Bone marrow smear.
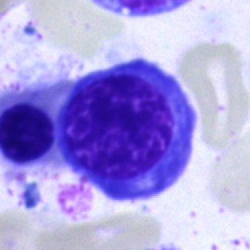 Classification — normoblast.